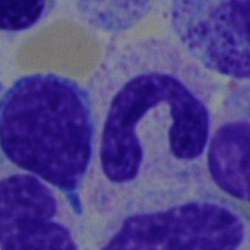
Impression → band-form neutrophil.